Bone marrow smear
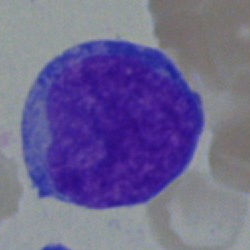 Specimen: bone marrow aspirate smear.
Cell type: blast.